Bone marrow aspirate smear: 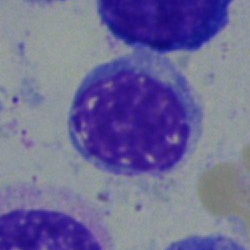Q: Which cell type is shown here?
A: Normoblast.